Bone marrow smear.
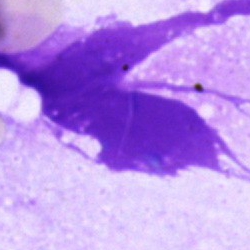The morphological class is artifact.